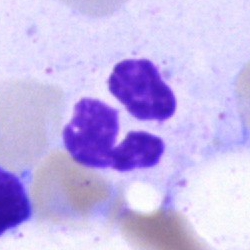
Cell: neutrophil (segmented).